Bone marrow aspirate smear; 40× objective, oil immersion; May-Grünwald-Giemsa stain.
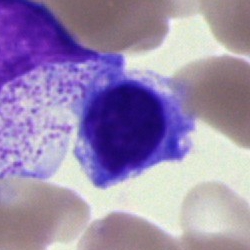
Cell at the center identified as a normoblast.